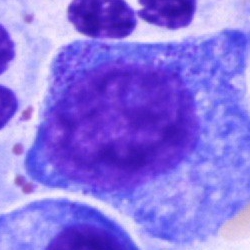Specimen: bone marrow aspirate smear.
Morphological class: progranulocyte.